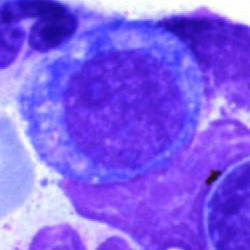Single-cell crop from a bone marrow smear: progranulocyte.